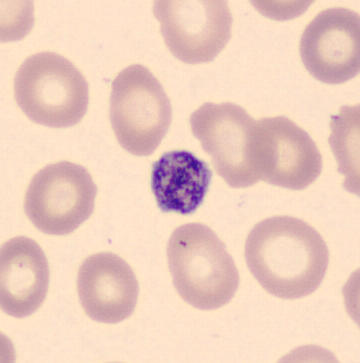 Acquisition: Image size 360×363; peripheral blood smear. Morphological class: platelet.